Bone marrow aspirate smear: 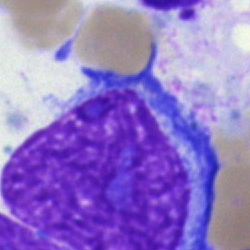
This is a blast.